Field centered on one cell. Peripheral blood film
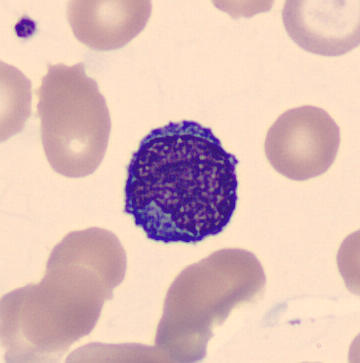
Morphological class: monocyte.